Bone marrow smear: 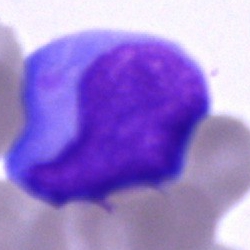A blast.